40× oil immersion · bone marrow smear
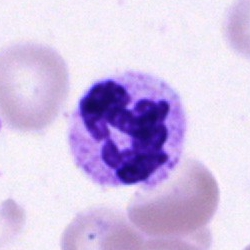Neutrophil (segmented).